Bone marrow aspirate smear · image size 250×250
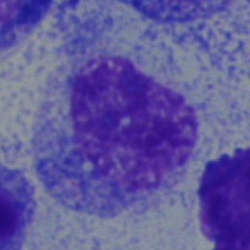
Q: What is shown here?
A: It is a blast.